Bone marrow smear.
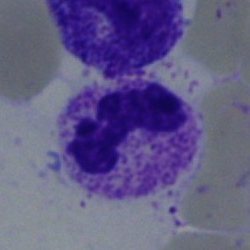Specimen: bone marrow smear.
Classification: polymorphonuclear neutrophil.